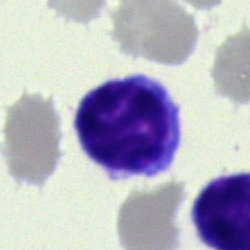

Specimen: bone marrow aspirate smear.
Cell: lymphocyte.